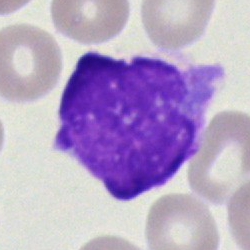

This is an artifact.